Bone marrow smear.
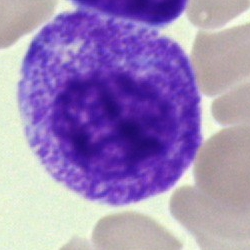
Q: Which cell type is shown here?
A: This is a promyelocyte.